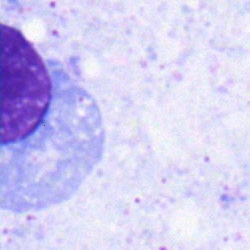 Specimen: bone marrow smear.
Cell type: plasmacyte.